Bone marrow aspirate smear
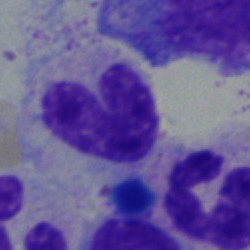Showing a band-form neutrophil.